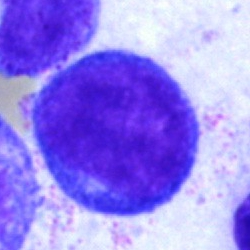

{"cell_type": "proerythroblast"}